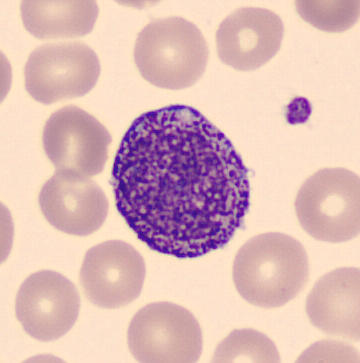

Progranulocyte.

Peripheral blood film · MGG-stained.